Bone marrow smear. 40× oil immersion: 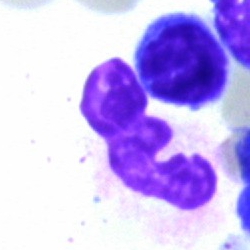
Morphology — artefact.